Image size 366×369 · peripheral blood film.
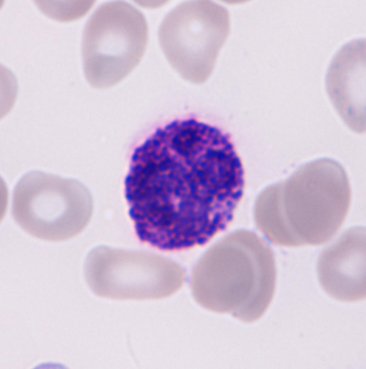
Q: What cell is this?
A: Basophil.